Bone marrow smear; brightfield, 40× oil-immersion objective: 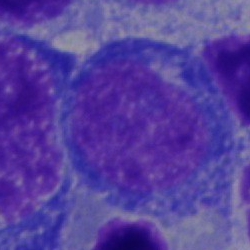
A blast.